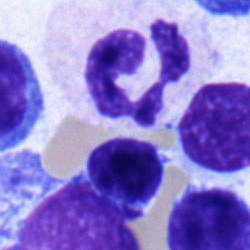
Morphology — neutrophil (segmented).